Bone marrow smear:
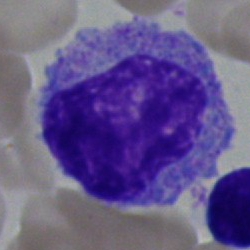

Q: What cell is this?
A: A progranulocyte.